Pappenheim-stained · bone marrow aspirate smear:
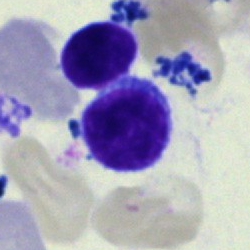
Cell type: lymphocyte.